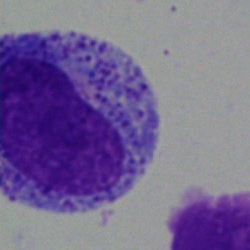{"cell_type": "promyelocyte", "lineage": "myeloid"}